Bone marrow aspirate smear — 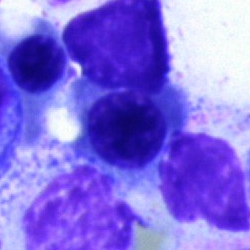
The cell type is erythroblast.